May-Grünwald-Giemsa/Pappenheim stain. Bone marrow aspirate smear: 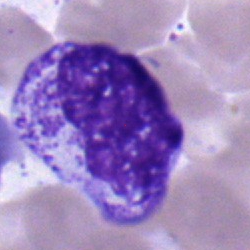Q: What cell is this?
A: This is a metamyelocyte.